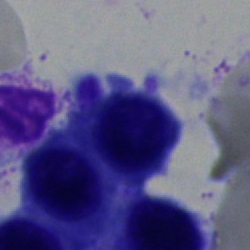
Morphology consistent with a nucleated red cell.